Bone marrow smear.
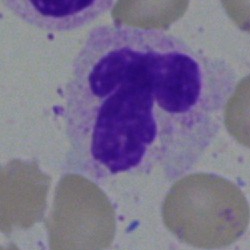
Showing a polymorphonuclear neutrophil.